Single-cell crop · bone marrow aspirate smear
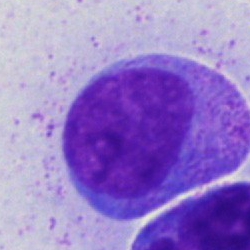 {"cell_type": "blast"}